Bone marrow smear
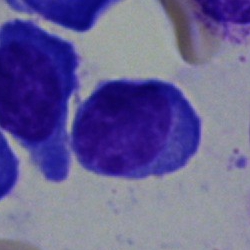 Morphology consistent with a plasma cell.